Bone marrow smear
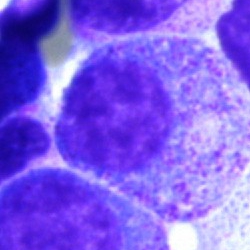The cell shown is a myelocyte.